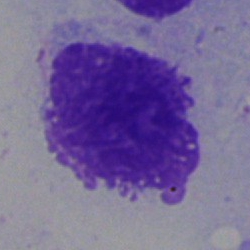 The cell shown is an artefact.